40× oil immersion; bone marrow smear — 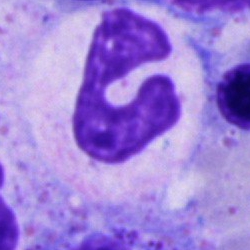
Specimen: bone marrow aspirate smear.
Classification: polymorphonuclear neutrophil.
Lineage: myeloid.